Bone marrow smear; 40× oil immersion: 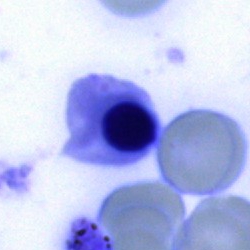Morphology consistent with an erythroblast.